Bone marrow smear.
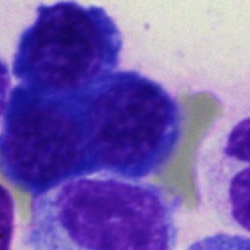

Q: Which cell type is shown here?
A: This is a nucleated red cell.